250×250 · bone marrow aspirate smear · cell of interest centered in the field — 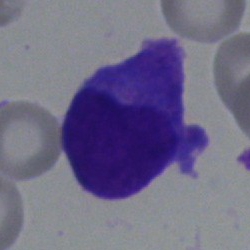A blast.